Bone marrow smear:
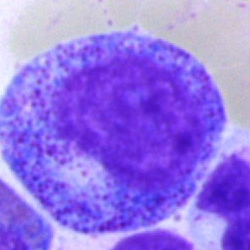 Morphology consistent with a promyelocyte.